Bone marrow aspirate smear
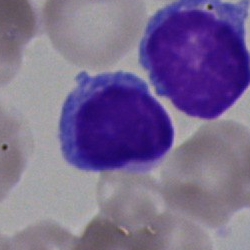

Morphology consistent with a lymphocyte.